Cell of interest centered in the field; bone marrow aspirate smear.
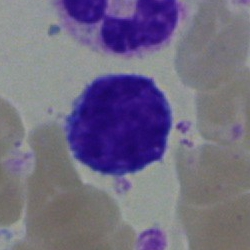

The morphological class is lymphocyte.